Cropped around one cell · bone marrow aspirate smear:
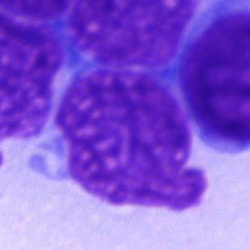Impression → artefact.